Bone marrow smear; field centered on one cell; 40× objective, oil immersion.
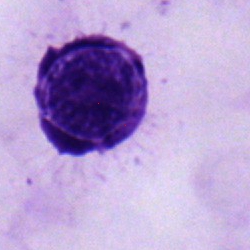 Specimen: bone marrow aspirate smear.
Morphological class: lymphocyte.